Cell of interest centered in the field; peripheral blood smear — 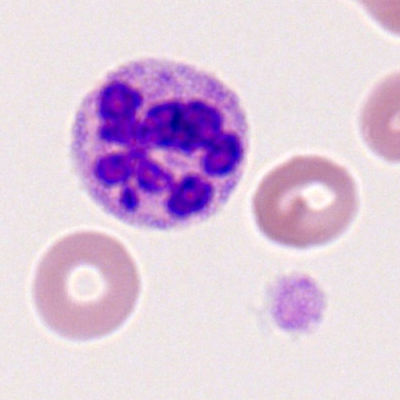
Segmented neutrophil.